Cell of interest centered in the field; bone marrow smear — 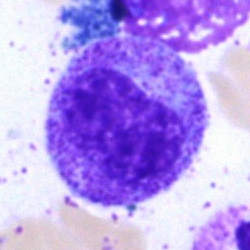
Specimen: bone marrow smear.
Cell: myelocyte.